Field centered on one cell; 100× objective, oil immersion; peripheral blood smear
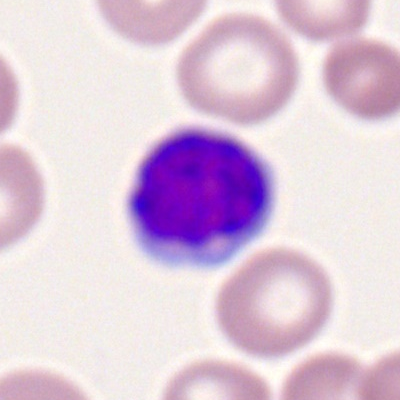
{"cell_type": "lymphocyte", "lineage": "lymphoid"}